Peripheral blood film. Imaged on a CellaVision DM96 analyser
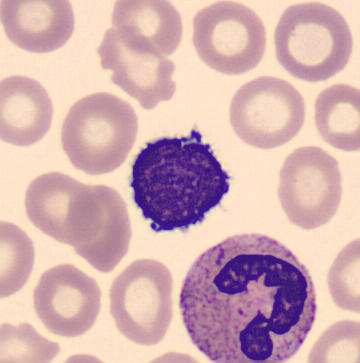Lymphocyte.